Bone marrow smear.
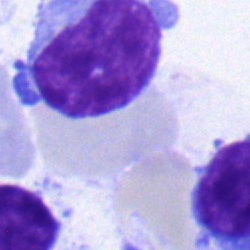
The classification is lymphocyte.